Bone marrow aspirate smear
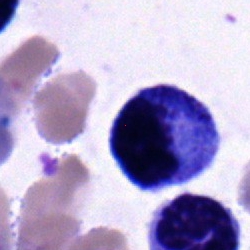Q: What type of cell is this?
A: It is a myelocyte.